Bone marrow smear
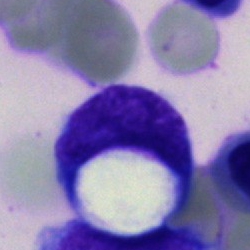Q: Identify the cell.
A: This is a blast.